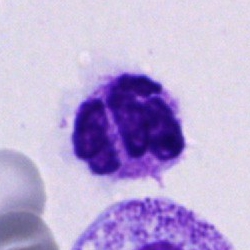
Q: Which cell type is shown here?
A: A neutrophil (segmented).